Field centered on one cell. 40× oil immersion. Bone marrow smear:
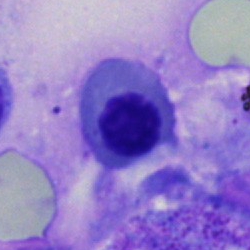
Impression → nucleated red blood cell.